Bone marrow smear — 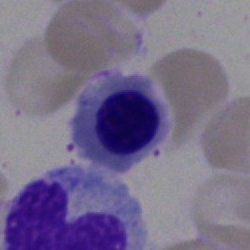
The cell is normoblast.